40× objective, oil immersion · bone marrow aspirate smear — 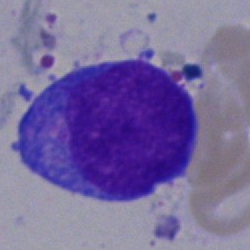 Showing a blast cell.